Bone marrow aspirate smear.
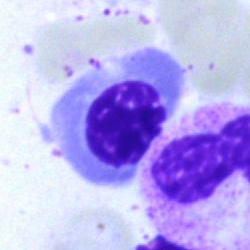Morphological class = nucleated red cell.